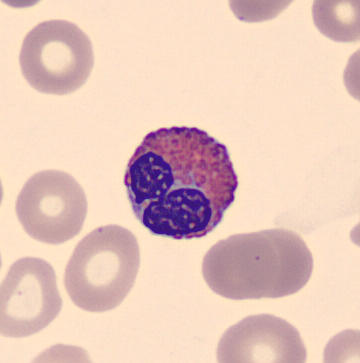
Image: Peripheral blood smear.
This is an eosinophilic granulocyte.